40× oil immersion · bone marrow smear · MGG-stained — 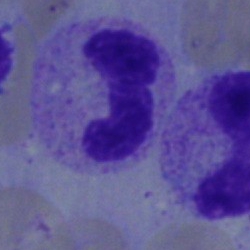Morphology → band neutrophil.